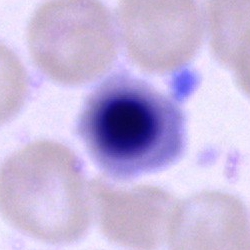Q: What is shown here?
A: Nucleated red cell.